Bone marrow smear.
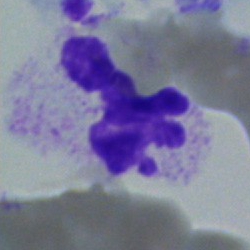 This is a segmented neutrophil.